Bone marrow smear — 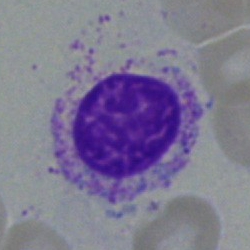

{"cell_type": "myelocyte"}